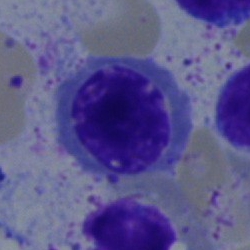

Morphology consistent with a nucleated red blood cell.